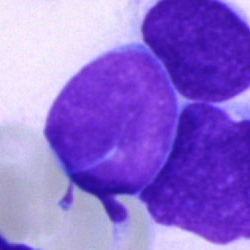Bone marrow smear showing a blast.